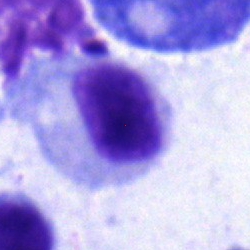

Classification: myelocyte.